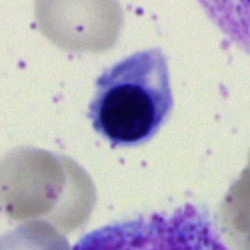 Morphology consistent with a nucleated red cell.